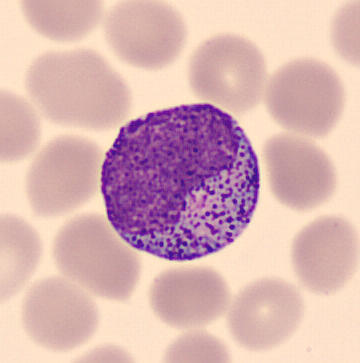 Cell type — promyelocyte.

Field centered on one cell. Peripheral blood film.